Bone marrow smear · 40× objective, oil immersion
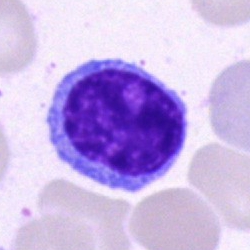

Q: What type of cell is this?
A: This is a lymphocyte.